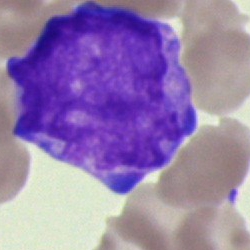The cell is blast.